Bone marrow aspirate smear:
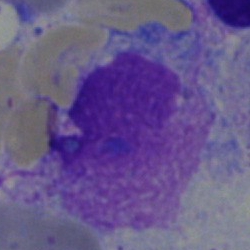
Specimen: bone marrow aspirate smear.
Morphological class: artifact.